Bone marrow aspirate smear: 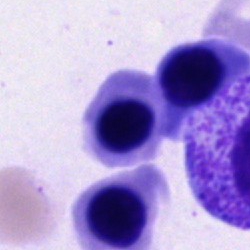

Specimen: bone marrow smear.
Classification: erythroblast.
Lineage: erythroid.